Bone marrow smear — 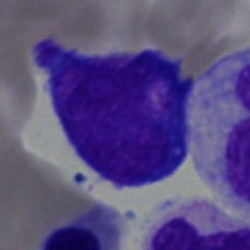

Morphological class — nucleated red cell.